Peripheral blood film — 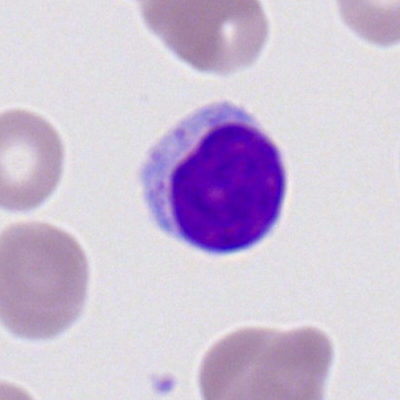Cell type — typical lymphocyte.